Bone marrow aspirate smear:
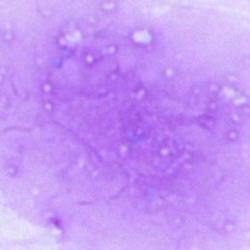 Q: What is shown here?
A: It is an artefact.